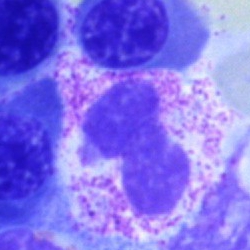 Morphological class — polymorphonuclear neutrophil.